Brightfield microscopy, 40× oil immersion. Bone marrow aspirate smear.
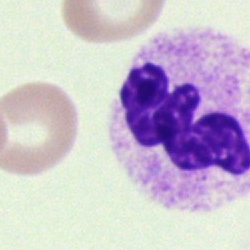 This is a neutrophil (segmented).